Cell of interest centered in the field. Bone marrow aspirate smear. 250 by 250 pixels — 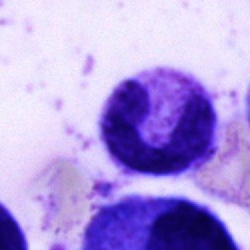 Q: Identify the cell.
A: It is a stab cell.